Bone marrow smear.
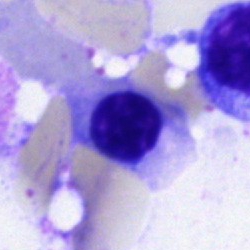Nucleated red cell.